Peripheral blood smear · Romanowsky-type stain
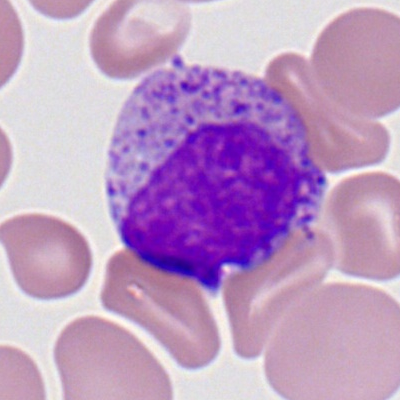The classification is myelocyte.